Bone marrow smear
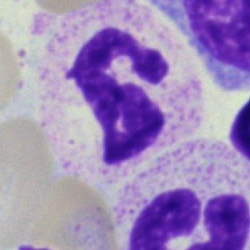Classification = polymorphonuclear neutrophil.